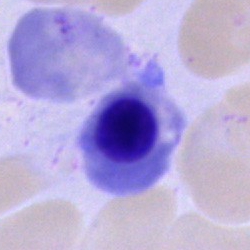Specimen: bone marrow aspirate smear.
Morphological class: nucleated red cell.
Lineage: erythroid.